Bone marrow smear. 40× objective, oil immersion: 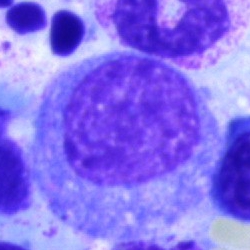Cell = progranulocyte.